400 by 400 pixels. Peripheral blood smear — 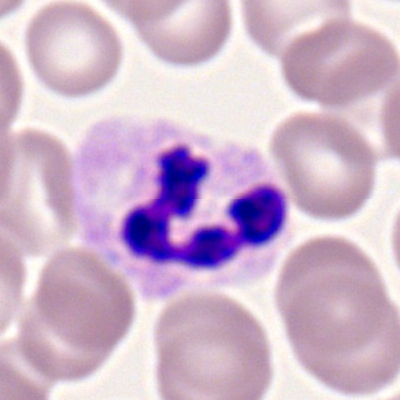
Q: Which cell type is shown here?
A: It is a segmented neutrophil.